Bone marrow smear:
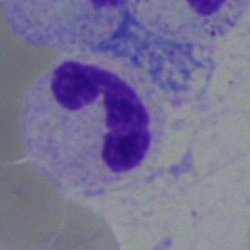

Cell = band neutrophil.